Bone marrow aspirate smear · brightfield microscopy, 40× oil immersion:
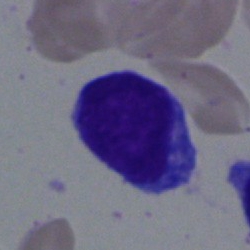Lymphocyte.